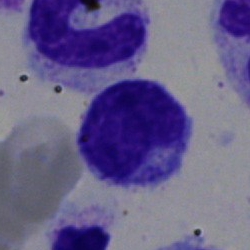Cell at the center identified as a lymphocyte.